Brightfield microscopy, 40× oil immersion; bone marrow smear
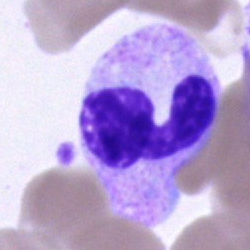

Cell — neutrophil (segmented).